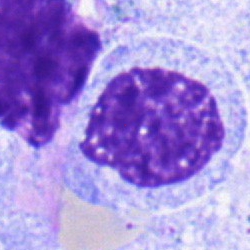

Specimen: bone marrow aspirate smear.
Cell: myelocyte.
Lineage: myeloid.